Bone marrow aspirate smear — 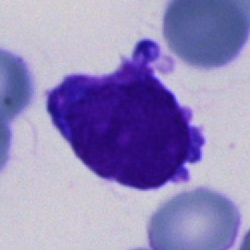 Impression — blast.